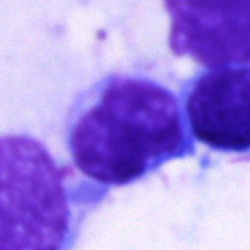A lymphocyte on a bone marrow smear.